Bone marrow smear
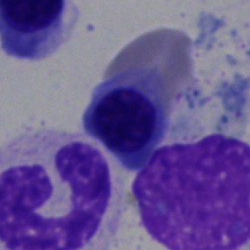

Showing a nucleated red blood cell.